250×250. Bone marrow aspirate smear — 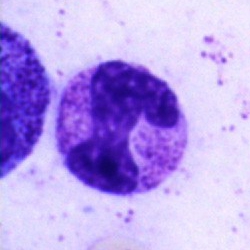 Q: Which cell type is shown here?
A: A neutrophil (band).